Bone marrow aspirate smear — 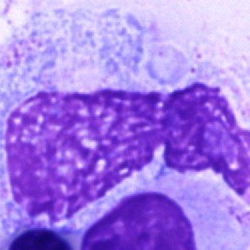

Classification: artefact.